Bone marrow aspirate smear.
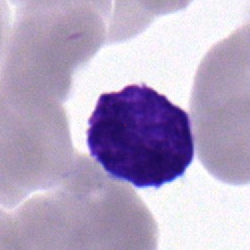Cell: lymphocyte.